Bone marrow smear.
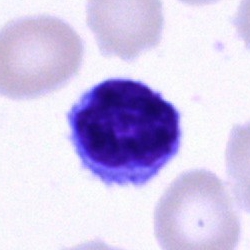
Q: What cell is this?
A: It is a lymphocyte.